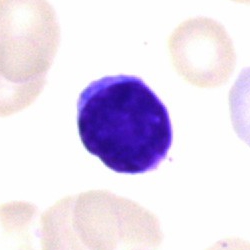
{"cell_type": "lymphocyte"}